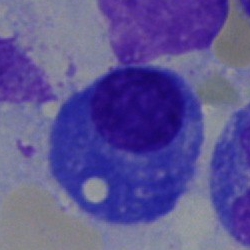

Specimen: bone marrow smear.
Morphological class: plasma cell.